Peripheral blood smear · cropped around one cell
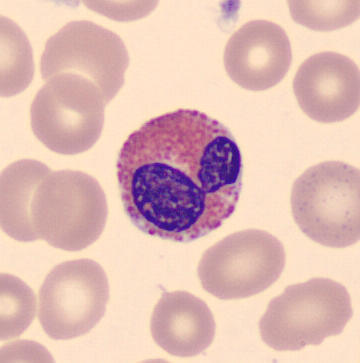
Impression → eosinophilic granulocyte.